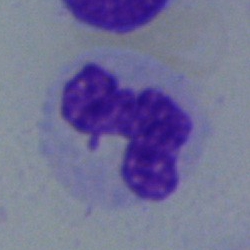

Morphological class = segmented neutrophil.